Field centered on one cell; bone marrow aspirate smear — 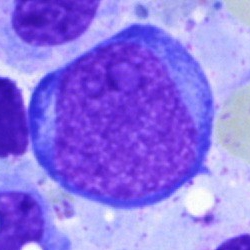

Q: What is shown here?
A: Blast cell.